Bone marrow aspirate smear:
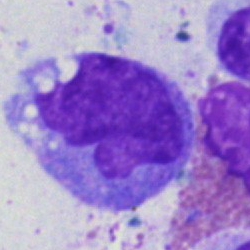

Morphology consistent with a monocyte.